May-Grünwald-Giemsa stain · 40× objective, oil immersion · bone marrow smear
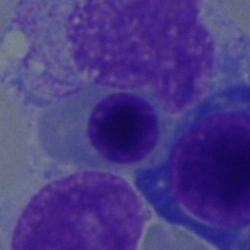Nucleated red blood cell.